MGG-stained. Bone marrow smear.
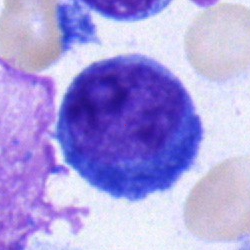 Classification — proerythroblast.